Bone marrow smear.
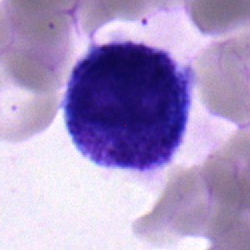Q: What cell is this?
A: Blast.